Bone marrow aspirate smear
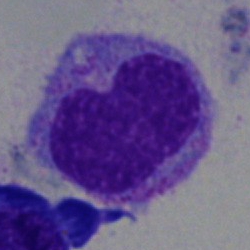
Morphology consistent with a metamyelocyte.